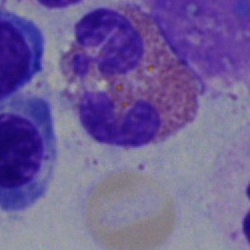

Q: What type of cell is this?
A: It is an eosinophil.